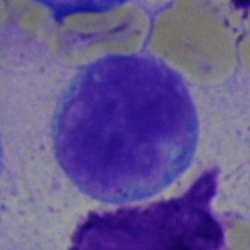
Cell type: blast.